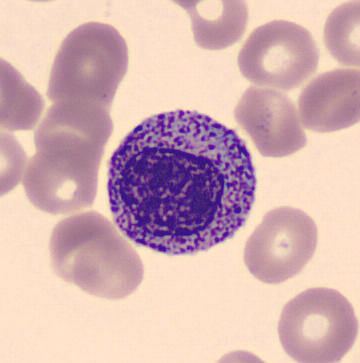 Preparation: CellaVision DM96; peripheral blood smear.
Q: Which cell type is shown here?
A: A myelocyte.